May-Grünwald-Giemsa/Pappenheim stain · 250×250 px · bone marrow smear
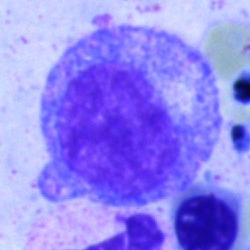 The classification is progranulocyte.